Bone marrow aspirate smear. May-Grünwald-Giemsa stain. Single-cell crop: 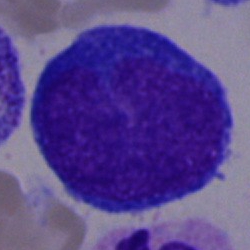

Q: What is shown here?
A: Proerythroblast.